Bone marrow aspirate smear.
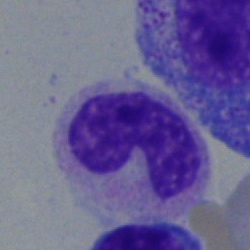

Classification = stab cell.